May-Grünwald-Giemsa/Pappenheim stain. 250×250. Bone marrow smear: 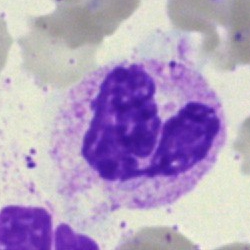
Q: Identify the cell.
A: This is a neutrophil (segmented).